Bone marrow aspirate smear; 40× oil immersion:
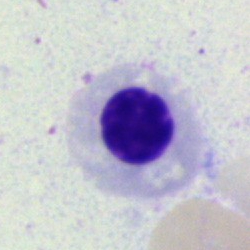The morphological class is erythroblast.